Bone marrow aspirate smear; 40× oil immersion — 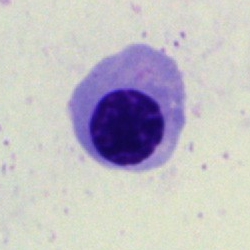

Morphology consistent with a nucleated red blood cell.